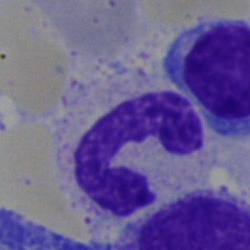
A segmented neutrophil on a bone marrow smear.